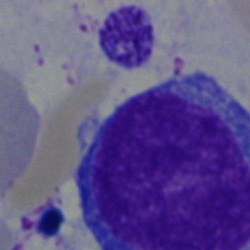

Cell = blast.